May-Grünwald-Giemsa/Pappenheim stain. Bone marrow aspirate smear.
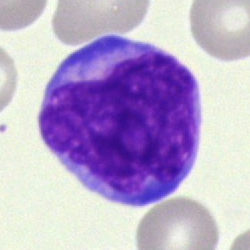This is a blast cell.